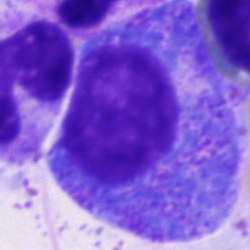
Q: What is the morphological classification of this cell?
A: This is a promyelocyte.